Bone marrow smear
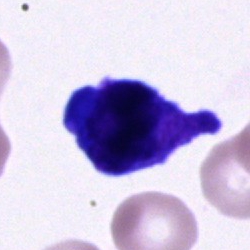
Impression → unidentifiable cell.